Bone marrow smear. May-Grünwald-Giemsa/Pappenheim stain:
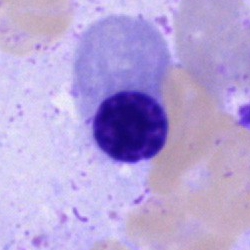

A nucleated red blood cell.